Bone marrow smear — 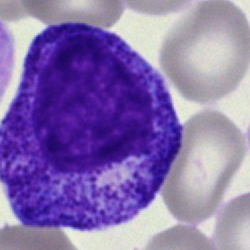 Specimen: bone marrow aspirate smear.
Classification: myelocyte.
Lineage: myeloid.